Bone marrow smear: 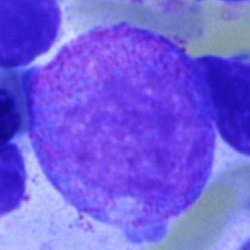Specimen: bone marrow smear.
Classification: promyelocyte.
Lineage: myeloid.